Peripheral blood smear; CellaVision DM96
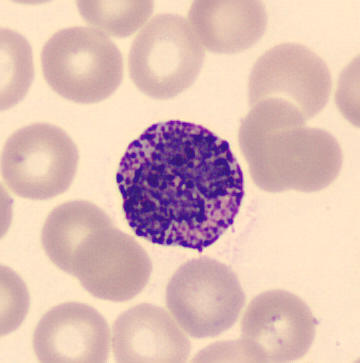 Q: What type of cell is this?
A: This is a basophilic granulocyte.